Romanowsky-stained. Peripheral blood film. 100× oil immersion:
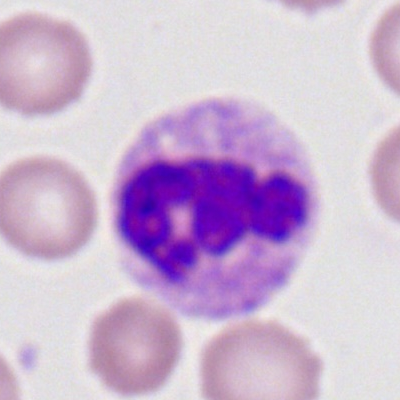 Q: What cell is this?
A: This is a neutrophil (segmented).